Pappenheim-stained · bone marrow aspirate smear: 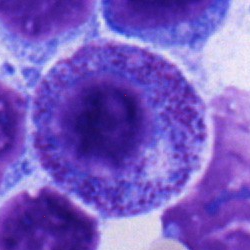Specimen: bone marrow aspirate smear.
Morphological class: progranulocyte.
Lineage: myeloid.